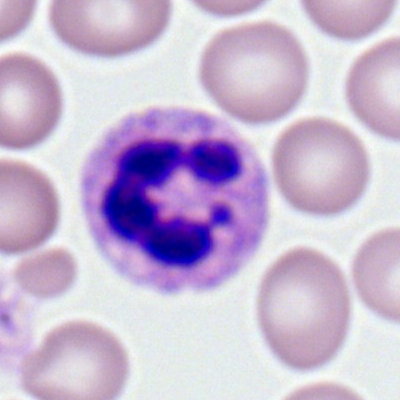

Q: What is the morphological classification of this cell?
A: It is a segmented neutrophil.